MGG-stained; bone marrow smear — 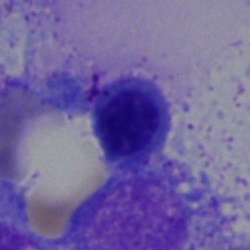 A nucleated red blood cell.